Bone marrow smear. May-Grünwald-Giemsa/Pappenheim stain:
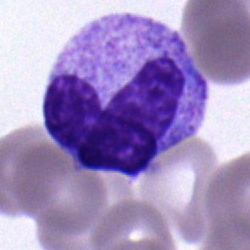 {"cell_type": "stab cell"}